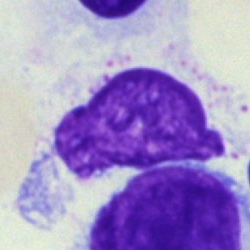
Q: What is shown here?
A: An artefact.